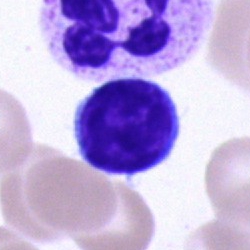Q: What is the morphological classification of this cell?
A: A lymphocyte.